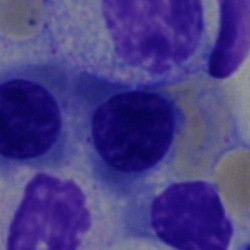

Morphological class = normoblast.